Bone marrow aspirate smear · MGG-stained — 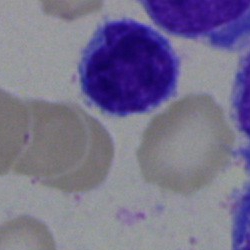 Q: What is the morphological classification of this cell?
A: It is a lymphocyte.